Bone marrow smear. 250 by 250 pixels.
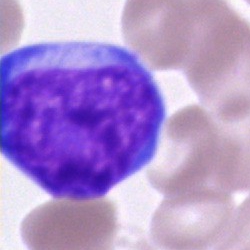 Specimen: bone marrow smear.
Morphological class: blast.